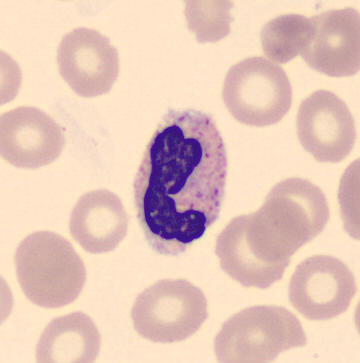This is a neutrophil (band).